Cell of interest centered in the field. Peripheral blood smear: 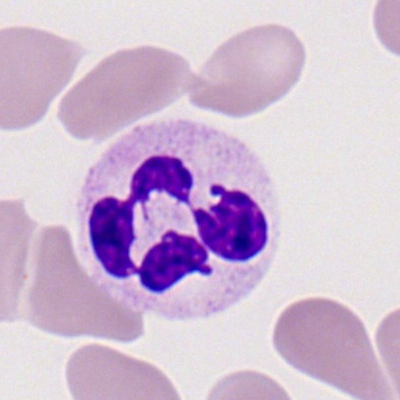Showing a polymorphonuclear neutrophil.